Bone marrow smear
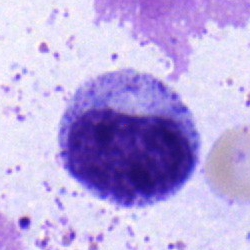The morphological class is myelocyte.